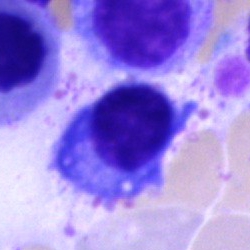
Classification — plasma cell.